Bone marrow smear · image size 250×250 · cropped around one cell.
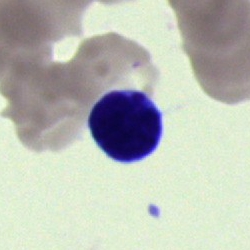
Morphology — unidentifiable cell.